Bone marrow smear:
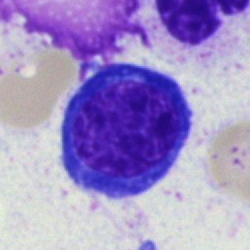 This is an erythroblast.